Peripheral blood smear.
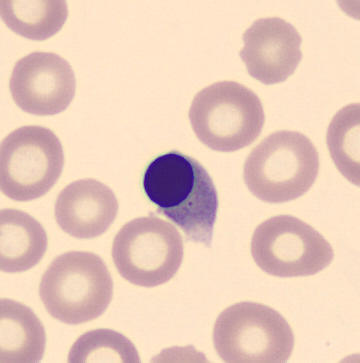Q: What cell is this?
A: It is an erythroblast.